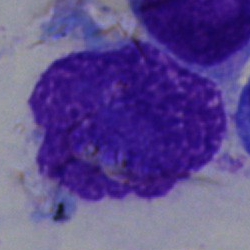

Cell type = artefact.